Image size 250×250. Brightfield, 40× oil-immersion objective. Bone marrow smear — 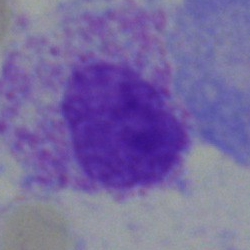Artefact.